Bone marrow aspirate smear · Pappenheim-stained.
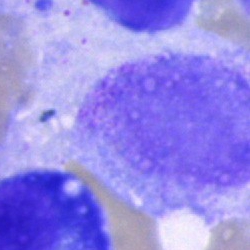This is an artefact.